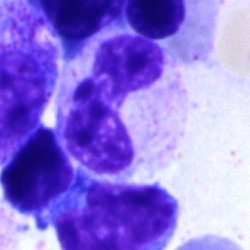
Morphological class — band-form neutrophil.